Bone marrow smear. Single-cell crop.
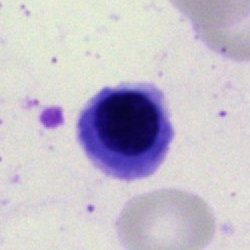Morphology → normoblast.